Single-cell crop · bone marrow smear · image size 250×250 — 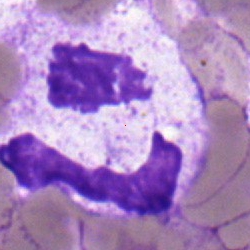

Segmented neutrophil.